Bone marrow aspirate smear
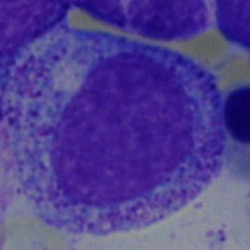
Classification — progranulocyte.